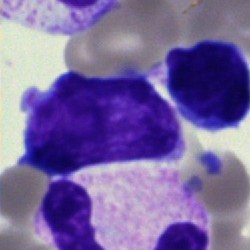
Bone marrow smear showing a blast.